May-Grünwald-Giemsa/Pappenheim stain. Bone marrow aspirate smear.
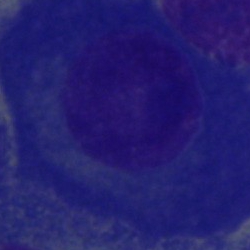 Morphology consistent with a plasmacyte.